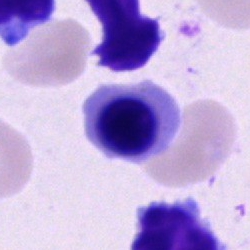 Impression → nucleated red blood cell.